Bone marrow smear — 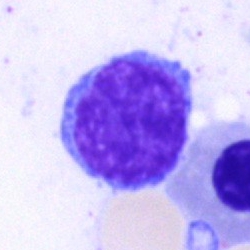 Q: Which cell type is shown here?
A: A lymphocyte.